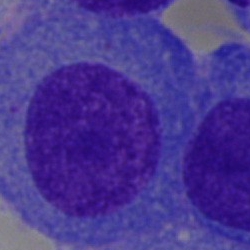

Specimen: bone marrow aspirate smear.
Cell type: plasmacyte.
Lineage: lymphoid.